Bone marrow smear: 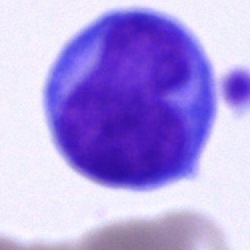
Specimen: bone marrow smear.
Classification: blast.